Bone marrow smear · field centered on one cell.
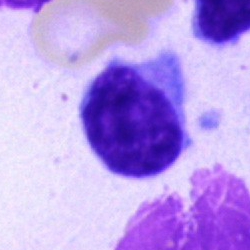Specimen: bone marrow smear.
Cell type: lymphocyte.